Bone marrow smear.
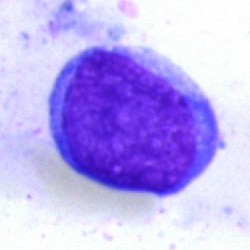This is a blast.